Bone marrow aspirate smear — 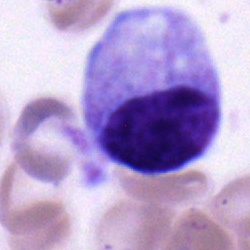
Q: Which cell type is shown here?
A: A myelocyte.